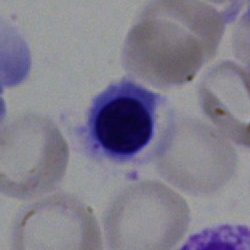 Morphological class = nucleated red blood cell.